Bone marrow aspirate smear:
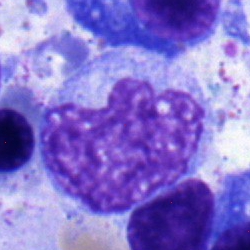

Morphology → monocyte.